Pappenheim-stained · 250×250 px · bone marrow smear.
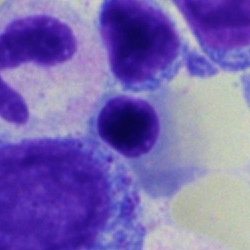
Nucleated red blood cell.